May-Grünwald-Giemsa stain. Bone marrow smear:
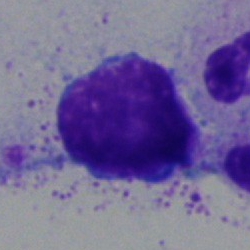

Morphology → lymphocyte.